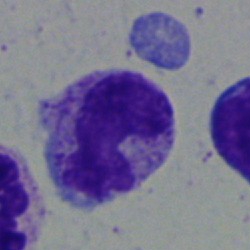 Specimen: bone marrow aspirate smear.
Cell type: band-form neutrophil.
Lineage: myeloid.